Peripheral blood film — 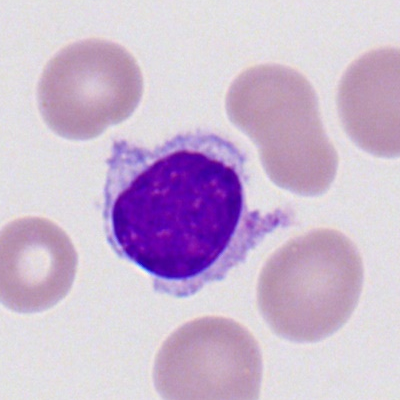 The cell shown is a typical lymphocyte.